Single-cell crop · bone marrow smear:
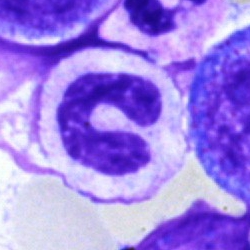Morphology consistent with a neutrophil (band).